Peripheral blood smear: 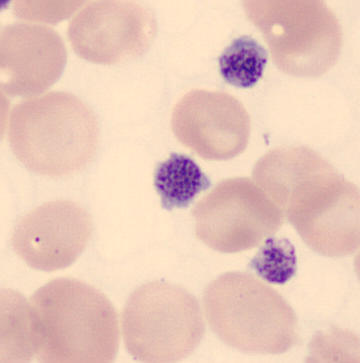
Morphology → platelet.